Bone marrow smear · May-Grünwald-Giemsa/Pappenheim stain — 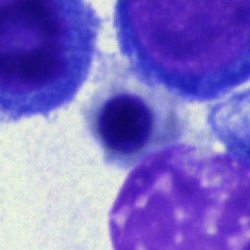 The cell shown is an erythroblast.